Peripheral blood smear:
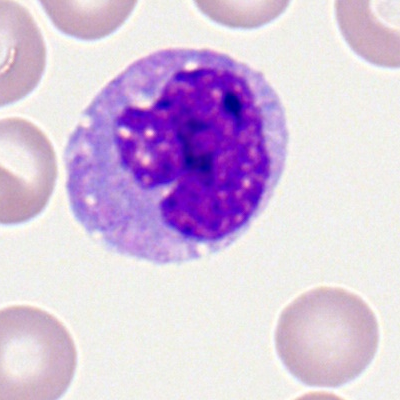

Monocyte.